Bone marrow aspirate smear:
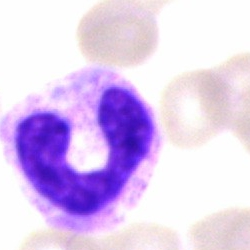
Neutrophil (band).